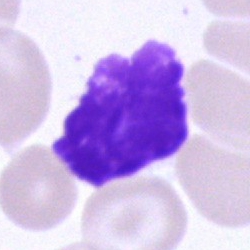

Q: What is shown here?
A: An artifact.